Bone marrow aspirate smear — 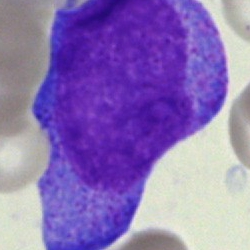 This is a promyelocyte.